Peripheral blood film; single-cell crop — 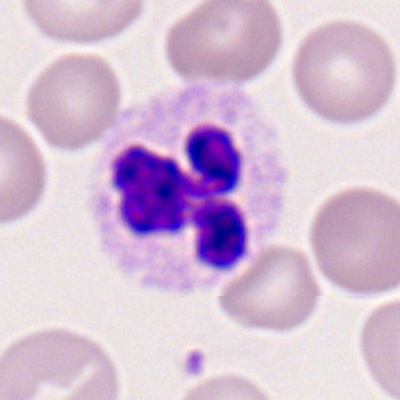
Q: What cell is this?
A: This is a segmented neutrophil.